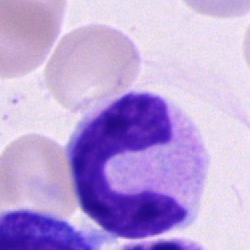
Classification — band neutrophil.